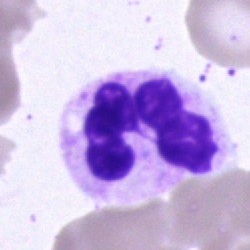
Classification — segmented neutrophil.